Bone marrow aspirate smear:
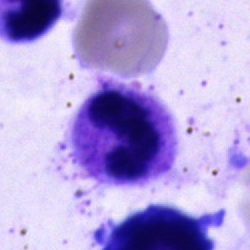Specimen: bone marrow smear.
Cell: polymorphonuclear neutrophil.
Lineage: myeloid.